Bone marrow smear: 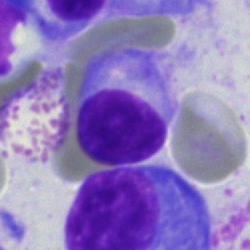 Showing a plasma cell.